Field centered on one cell. May-Grünwald-Giemsa stain. Bone marrow aspirate smear:
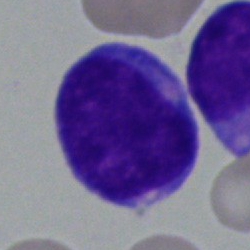 Morphology consistent with a blast.